Bone marrow smear · brightfield, 40× oil-immersion objective · cropped around one cell — 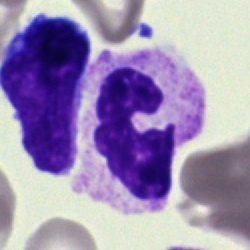

Q: What type of cell is this?
A: It is a neutrophil (segmented).